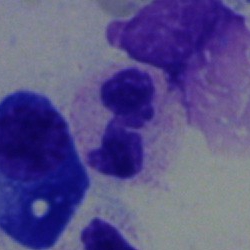 Cell type: segmented neutrophil.